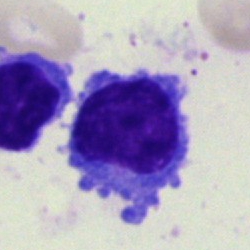Impression — lymphocyte.